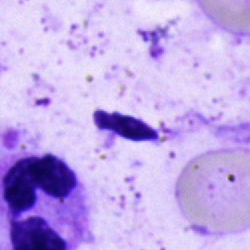
Cell — polymorphonuclear neutrophil.